Peripheral blood smear · Romanowsky-stained.
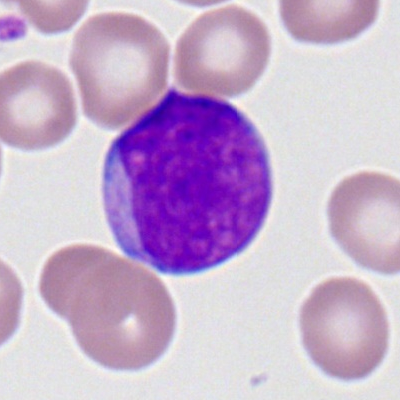Showing a myeloblast.